Bone marrow aspirate smear: 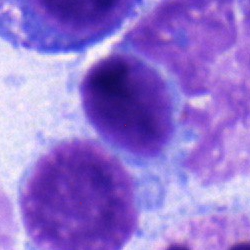Morphology consistent with a lymphocyte.